Bone marrow smear: 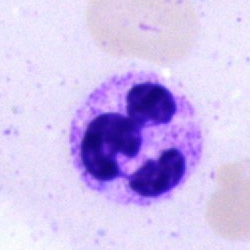This is a polymorphonuclear neutrophil.